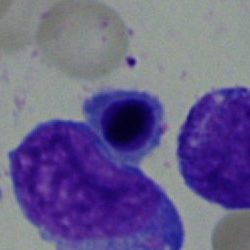 {"cell_type": "nucleated red cell"}